Bone marrow aspirate smear.
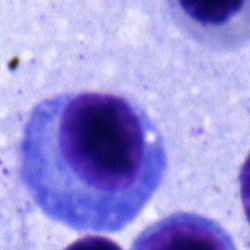

Morphology consistent with a plasma cell.